Bone marrow smear. Brightfield, 40× oil-immersion objective. Field centered on one cell.
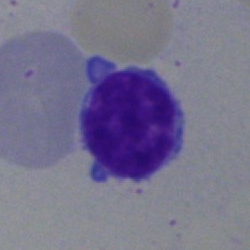

A lymphocyte.